Peripheral blood film. 100× oil immersion, 14.14 px/µm. 400×400:
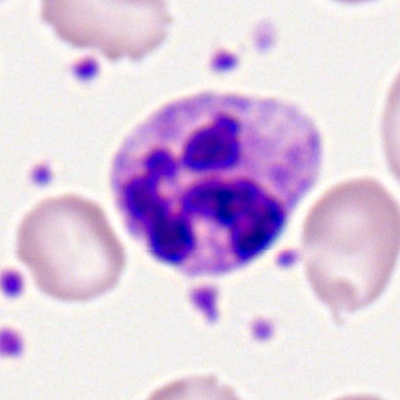
Specimen: peripheral blood smear.
Classification: neutrophil (segmented).
Lineage: myeloid.